Bone marrow smear: 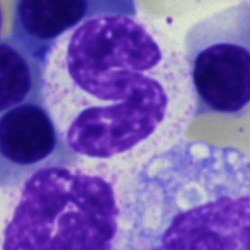

Morphology consistent with a polymorphonuclear neutrophil.